Bone marrow aspirate smear · May-Grünwald-Giemsa stain · 250×250: 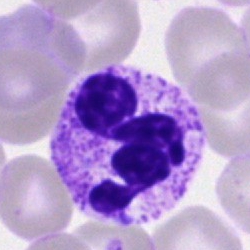 {"cell_type": "polymorphonuclear neutrophil", "lineage": "myeloid"}